Bone marrow smear — 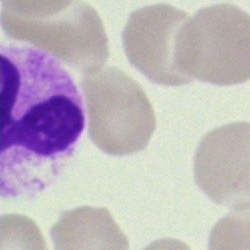 Specimen: bone marrow aspirate smear.
Cell type: unidentifiable cell.